Bone marrow aspirate smear; field centered on one cell: 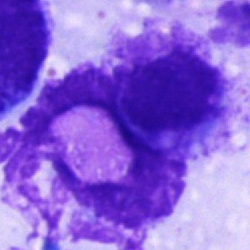

Specimen: bone marrow smear.
Cell type: artefact.